Bone marrow aspirate smear:
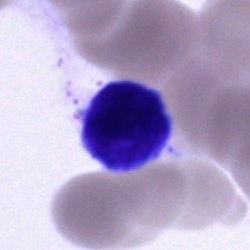{"cell_type": "unidentifiable cell"}